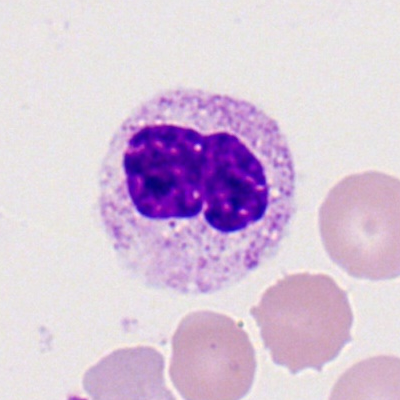

Q: What type of cell is this?
A: This is a polymorphonuclear neutrophil.